Bone marrow aspirate smear. Brightfield, 40× oil-immersion objective — 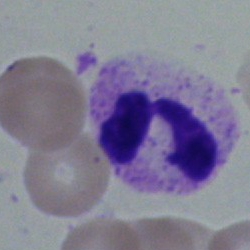
Cell = polymorphonuclear neutrophil.